Bone marrow aspirate smear: 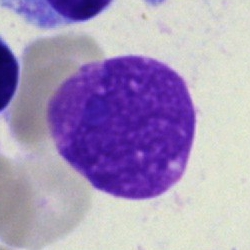Classification = artefact.